Bone marrow smear; cropped around one cell:
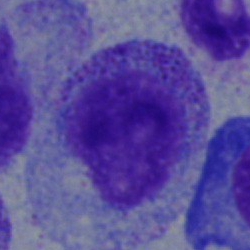 Classification = myelocyte.